Bone marrow smear: 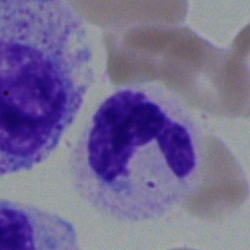 Cell type — polymorphonuclear neutrophil.